Pappenheim-stained; bone marrow aspirate smear; 40× objective, oil immersion:
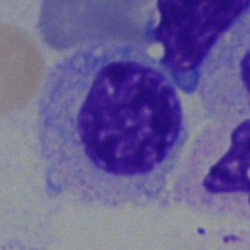

Cell — myelocyte.